Bone marrow smear
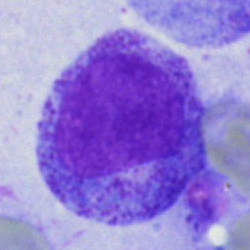The cell type is progranulocyte.